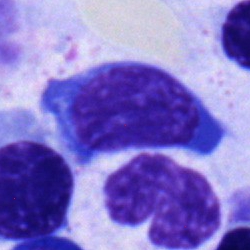Impression — erythroblast.